Bone marrow aspirate smear
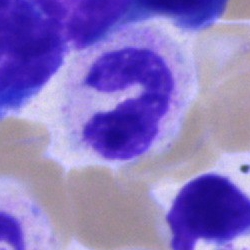Neutrophil (segmented).